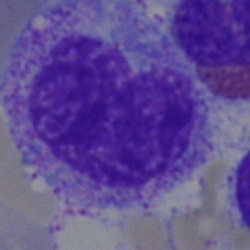
Bone marrow smear showing a metamyelocyte.